Bone marrow smear
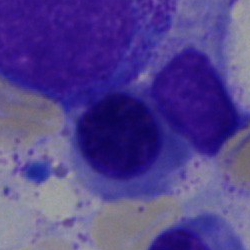Impression → nucleated red blood cell.